Bone marrow smear — 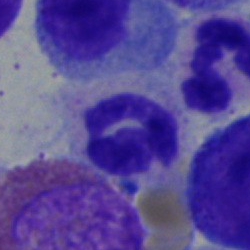Q: Which cell type is shown here?
A: A neutrophil (segmented).